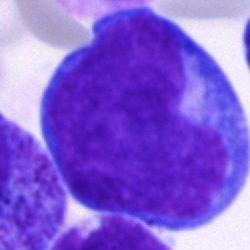The cell shown is a promyelocyte.